Bone marrow smear: 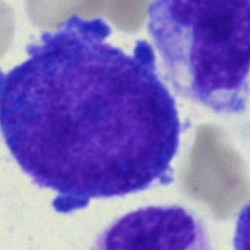
Impression → progranulocyte.